40× oil immersion; bone marrow smear:
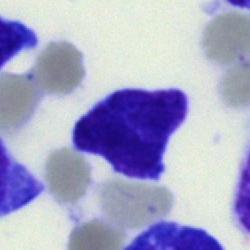The cell shown is a blast.